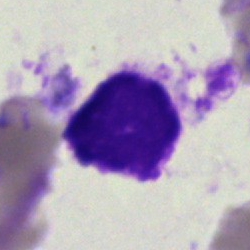
The classification is artifact.